Bone marrow aspirate smear — 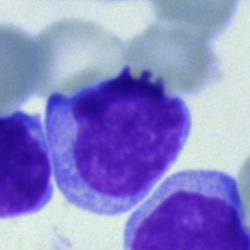 Cell at the center identified as a lymphocyte.